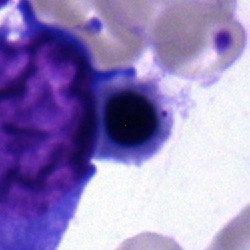Q: Which cell type is shown here?
A: Nucleated red blood cell.